Peripheral blood smear — 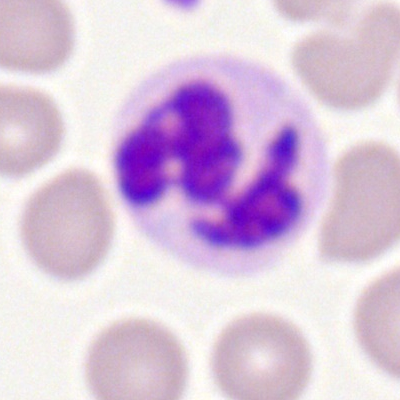

Cell type = polymorphonuclear neutrophil.